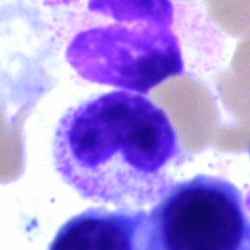
Q: What cell is this?
A: Neutrophil (band).